Peripheral blood film: 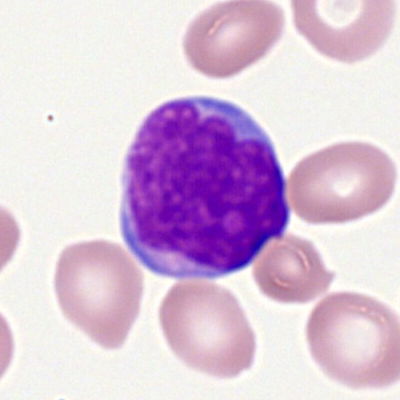 Impression → myeloid blast.